Pappenheim-stained. Bone marrow smear
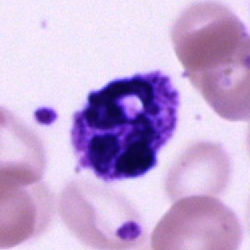 Q: Identify the cell.
A: A polymorphonuclear neutrophil.